Peripheral blood smear — 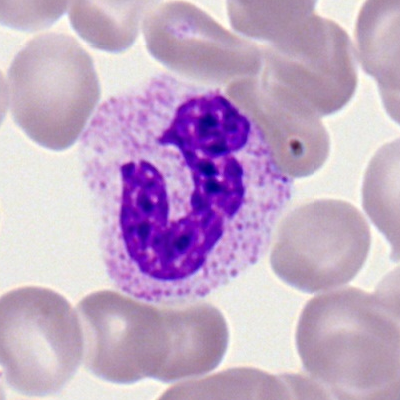
Specimen: peripheral blood smear.
Cell type: band neutrophil.
Lineage: myeloid.